Brightfield, 40× oil-immersion objective; cell of interest centered in the field; bone marrow smear
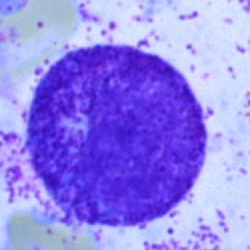
Specimen: bone marrow smear.
Cell type: myelocyte.